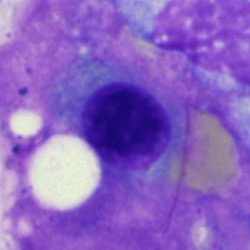 Bone marrow smear showing a nucleated red cell.